Bone marrow aspirate smear; 250×250 px; Pappenheim-stained.
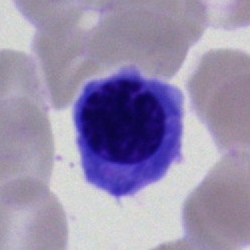

The cell shown is an erythroblast.